Bone marrow smear; field centered on one cell; brightfield, 40× oil-immersion objective:
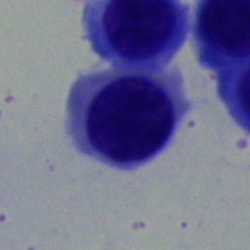 Morphological class = nucleated red blood cell.